Bone marrow smear. MGG-stained
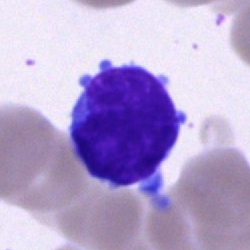 Classification: lymphocyte.